Bone marrow smear; brightfield, 40× oil-immersion objective — 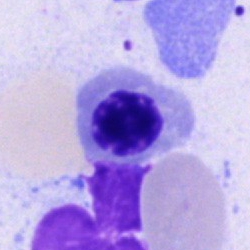

Q: Which cell type is shown here?
A: It is a nucleated red cell.